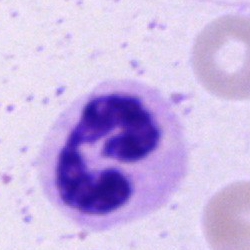 The cell type is polymorphonuclear neutrophil.